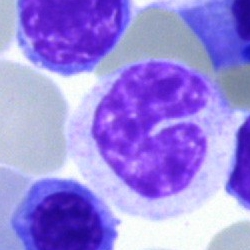Cell type: neutrophil (band).